Bone marrow smear · field centered on one cell · MGG-stained
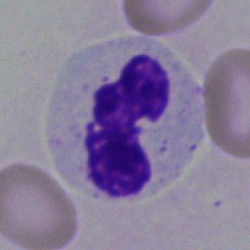 Cell at the center identified as a polymorphonuclear neutrophil.